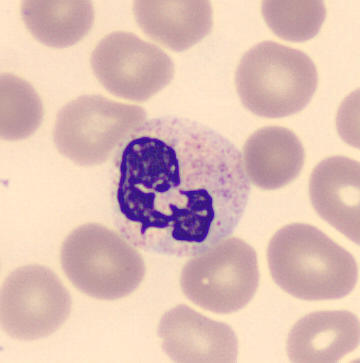

Acquisition: CellaVision DM96. Peripheral blood smear.
This is a segmented neutrophil.